May-Grünwald-Giemsa stain. Bone marrow aspirate smear: 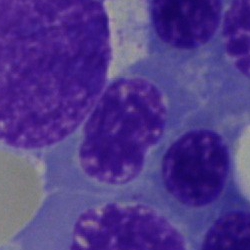Specimen: bone marrow aspirate smear.
Classification: nucleated red blood cell.